360×363 px · peripheral blood film:
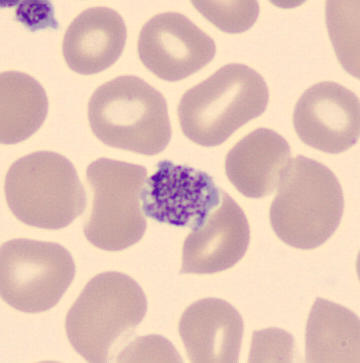

Platelet.